Bone marrow aspirate smear:
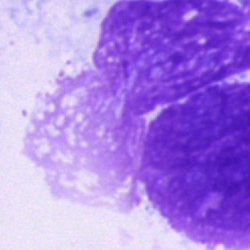The morphological class is artifact.